Image size 250×250 · bone marrow smear — 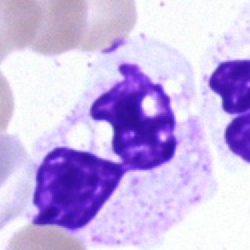 Q: Identify the cell.
A: A neutrophil (segmented).